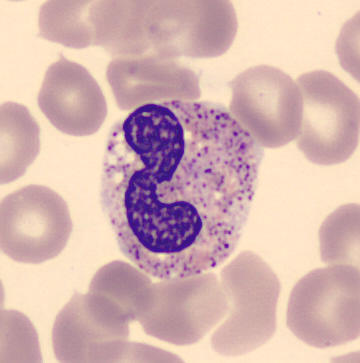 Impression → band-form neutrophil. Peripheral blood smear; field centered on one cell; automated cell imaging (CellaVision DM96).